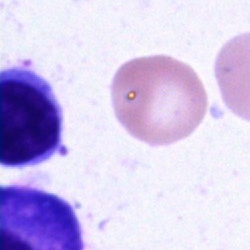

Bone marrow smear showing an artefact.